Cropped around one cell. Bone marrow smear:
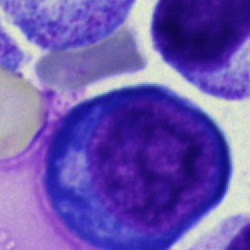 Morphology consistent with a normoblast.